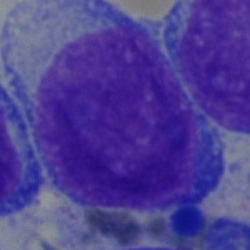

The cell shown is a blast.